Bone marrow smear · May-Grünwald-Giemsa stain · single-cell crop:
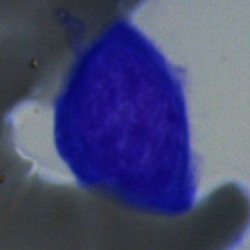

The cell type is pronormoblast.